Bone marrow smear: 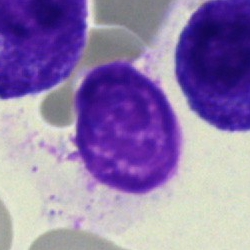 Showing an artefact.